Bone marrow aspirate smear.
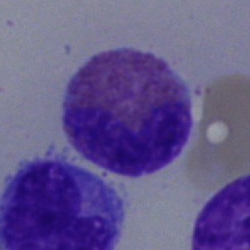 Cell type — eosinophil.